Bone marrow aspirate smear:
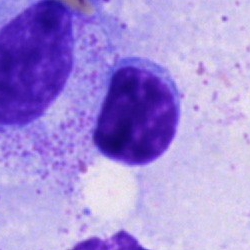 Cell at the center identified as a lymphocyte.